250×250 px. MGG-stained. Bone marrow aspirate smear — 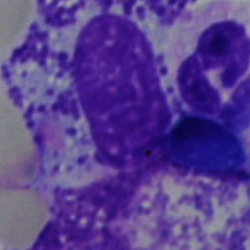 Morphology consistent with an other cell.